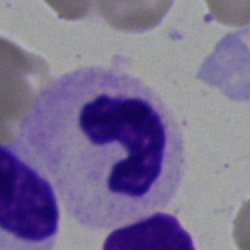
Morphology consistent with a polymorphonuclear neutrophil.